250×250; 40× objective, oil immersion; bone marrow smear.
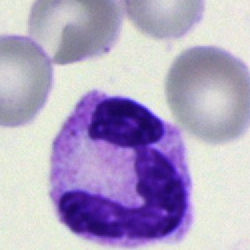
Showing a neutrophil (segmented).